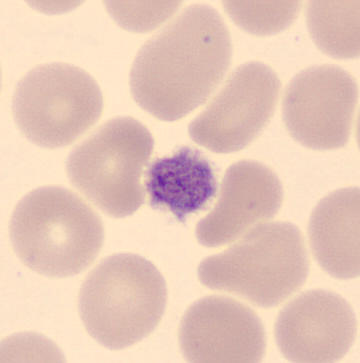
Preparation: Peripheral blood smear.
The morphological class is platelet.